Bone marrow aspirate smear — 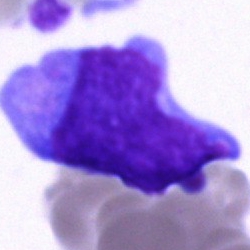 Morphological class = blast.